Bone marrow aspirate smear. Field centered on one cell — 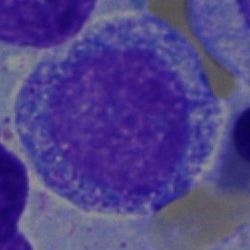
Cell = promyelocyte.